Bone marrow aspirate smear
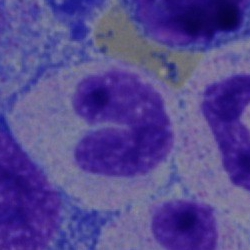Morphology consistent with a stab cell.